40× oil immersion. Bone marrow aspirate smear: 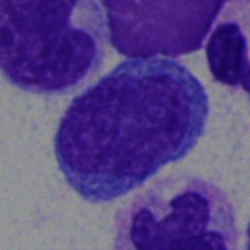Impression → blast.